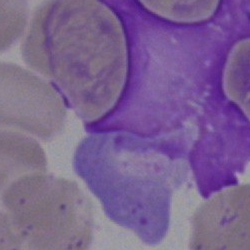

Q: What is shown here?
A: An artifact.